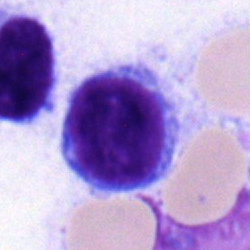 The classification is lymphocyte.